Cropped around one cell. Bone marrow aspirate smear.
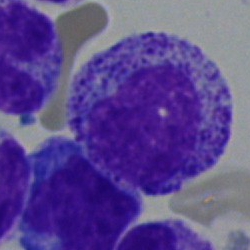

The cell type is myelocyte.